Bone marrow smear · 40× objective, oil immersion
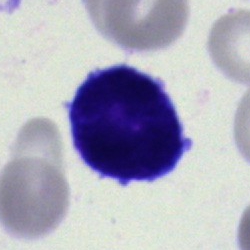{"cell_type": "blast"}